250×250 · bone marrow aspirate smear:
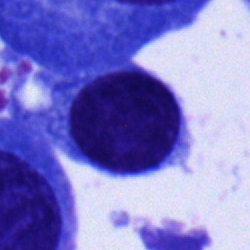

Lymphocyte.